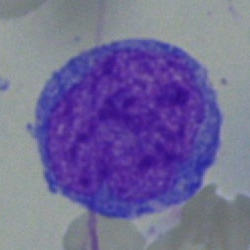 Showing a blast.